Bone marrow smear
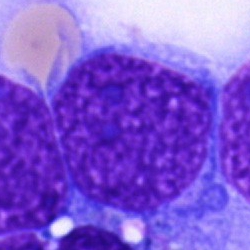
This is an unidentifiable cell.